Pappenheim-stained. Bone marrow aspirate smear: 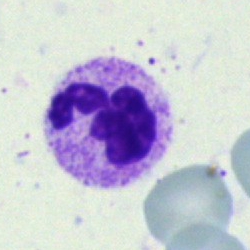 The cell shown is a polymorphonuclear neutrophil.